Bone marrow smear: 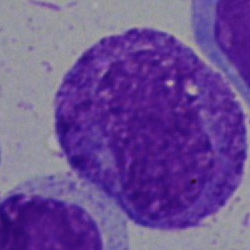Showing a blast.